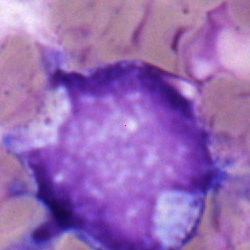

Bone marrow smear showing a myelocyte.